M8 digital microscope (Precipoint), 100× oil immersion · peripheral blood smear:
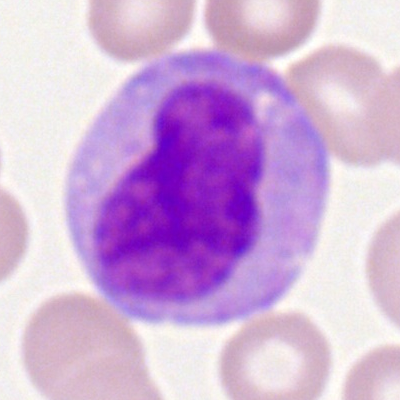
Cell type = monocyte.